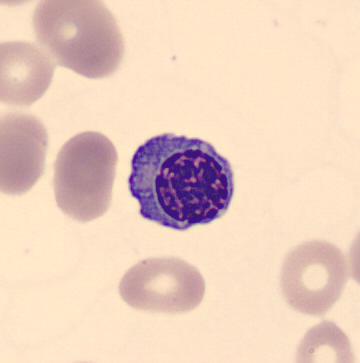 Specimen: peripheral blood smear.
Cell: normoblast.

CellaVision DM96 digital cell image.